Pappenheim-stained; bone marrow aspirate smear; 250 by 250 pixels: 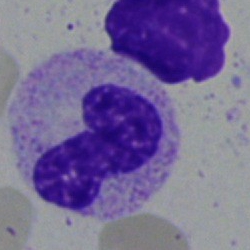 Classification — neutrophil (band).